Bone marrow smear
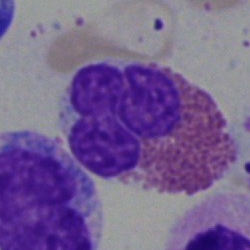{"cell_type": "eosinophilic granulocyte", "lineage": "myeloid"}